Bone marrow aspirate smear.
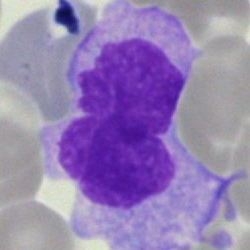
Showing a monocyte.